Bone marrow aspirate smear: 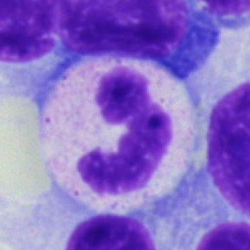
Morphology consistent with a neutrophil (segmented).